Bone marrow smear.
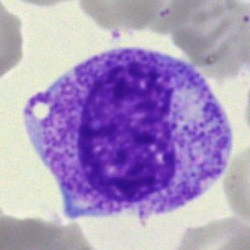
{"cell_type": "myelocyte", "lineage": "myeloid"}